Bone marrow aspirate smear · cell of interest centered in the field: 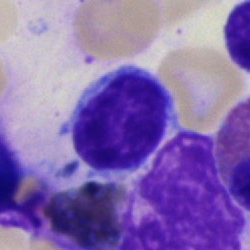

{"cell_type": "lymphocyte", "lineage": "lymphoid"}